Brightfield, 40× oil-immersion objective. Bone marrow smear:
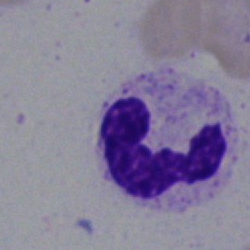Classification: polymorphonuclear neutrophil.